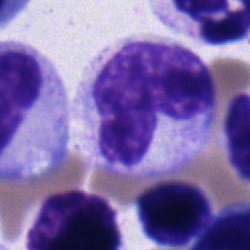Showing a band neutrophil.